40× objective, oil immersion · bone marrow aspirate smear.
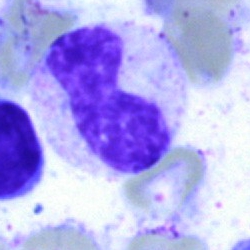Morphology consistent with a stab cell.